Bone marrow smear; cropped around one cell — 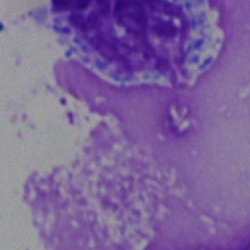Morphology consistent with an artefact.